Bone marrow aspirate smear.
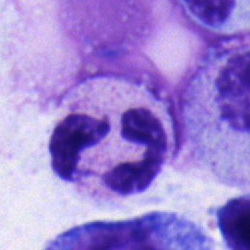

Impression — polymorphonuclear neutrophil.